Bone marrow smear: 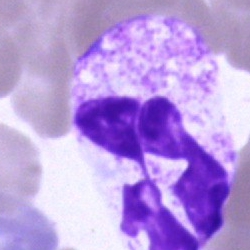

Cell at the center identified as a polymorphonuclear neutrophil.